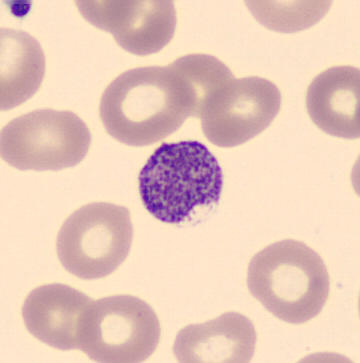

Q: What is shown here?
A: It is a thrombocyte.